Brightfield, 40× oil-immersion objective · bone marrow aspirate smear
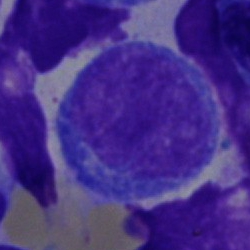
Q: What cell is this?
A: Promyelocyte.